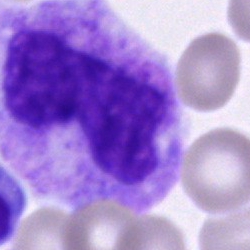 Bone marrow smear showing a metamyelocyte.